Bone marrow smear.
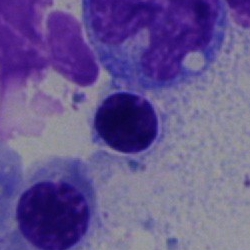
Cell type = erythroblast.